Bone marrow aspirate smear.
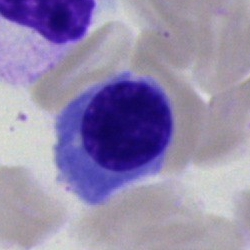

Cell type — normoblast.